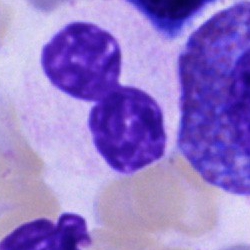Impression — unidentifiable cell.